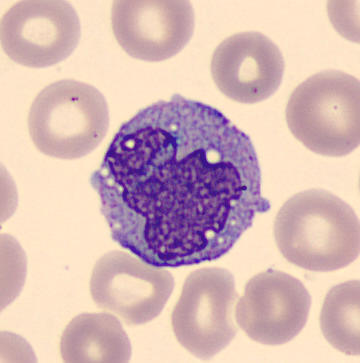 Impression → monocyte.

Peripheral blood smear. May Grünwald-Giemsa stain. Single-cell crop.